Bone marrow smear: 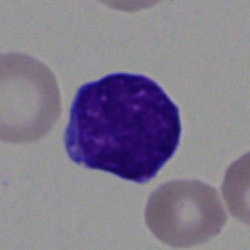A blast cell.